Bone marrow aspirate smear
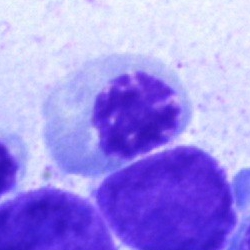
Impression → normoblast.